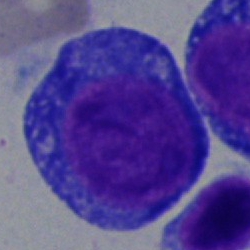Specimen: bone marrow aspirate smear.
Morphological class: proerythroblast.
Lineage: erythroid.